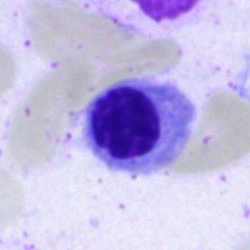

Cell — erythroblast.